May-Grünwald-Giemsa stain; bone marrow smear; brightfield, 40× oil-immersion objective
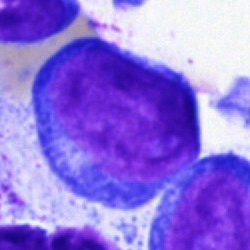

Impression — blast.